250×250. Bone marrow aspirate smear
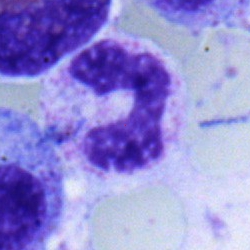
{"cell_type": "neutrophil (band)"}